Bone marrow smear.
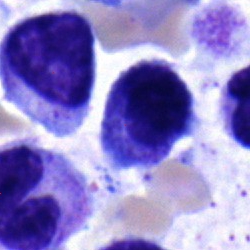

Cell at the center identified as a myelocyte.